Bone marrow smear
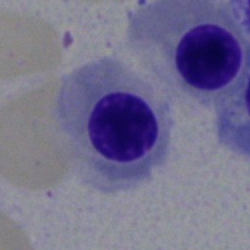
Q: What type of cell is this?
A: This is a nucleated red cell.